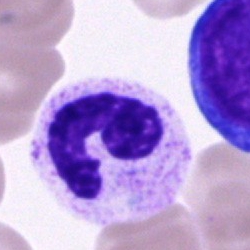 Showing a polymorphonuclear neutrophil.